Bone marrow aspirate smear
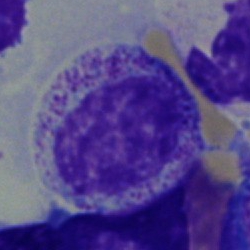 Cell: myelocyte.